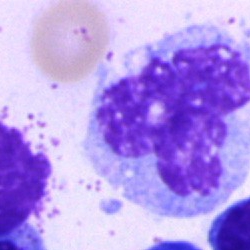 Q: What is shown here?
A: This is a monocyte.